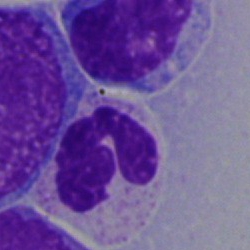

{"cell_type": "segmented neutrophil"}